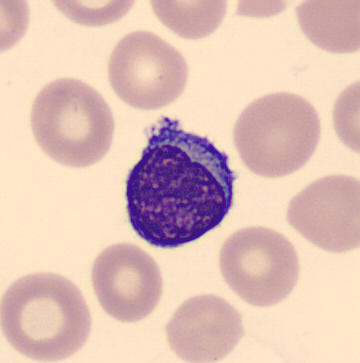

Q: What is shown here?
A: This is a lymphocyte.
Preparation: Peripheral blood smear.